Peripheral blood film.
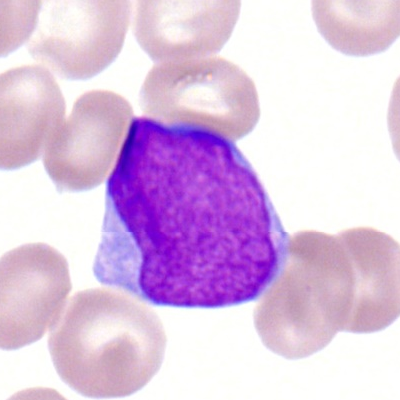
A myeloid blast.